Bone marrow aspirate smear:
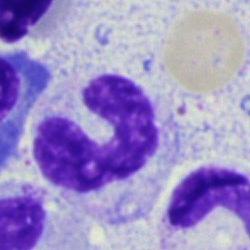

The cell shown is a band neutrophil.